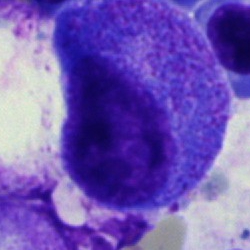 {"cell_type": "promyelocyte"}